Bone marrow smear: 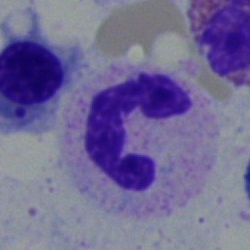
Morphological class = band neutrophil.